Bone marrow aspirate smear
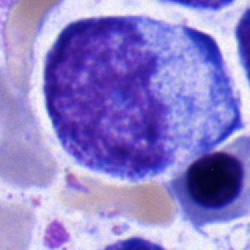
Q: What is the morphological classification of this cell?
A: A progranulocyte.